Bone marrow aspirate smear · 250×250 px · 40× oil immersion — 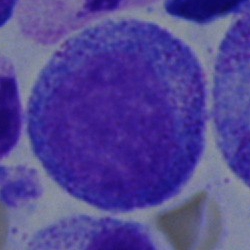

Impression — promyelocyte.